250×250 · Pappenheim-stained · bone marrow smear.
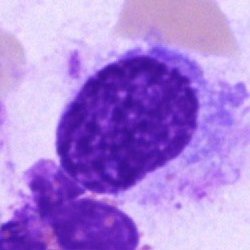
Specimen: bone marrow aspirate smear.
Cell: artifact.